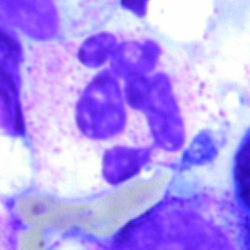Q: What cell is this?
A: This is a polymorphonuclear neutrophil.